Cropped around one cell · bone marrow smear:
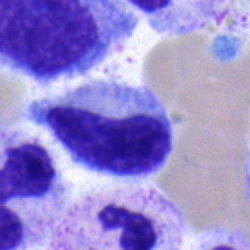 Cell = metamyelocyte.